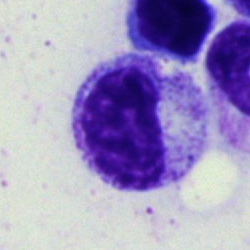 Specimen: bone marrow aspirate smear.
Cell type: myelocyte.
Lineage: myeloid.